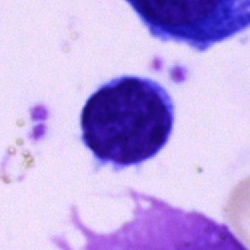

Q: Which cell type is shown here?
A: This is a lymphocyte.